Bone marrow aspirate smear:
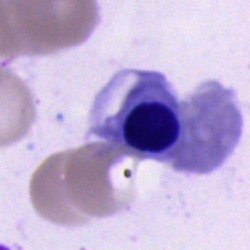
The cell type is nucleated red cell.